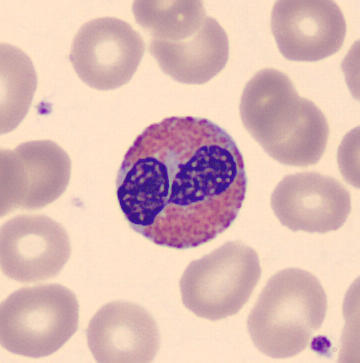Image: Peripheral blood film. Cell type: eosinophil.